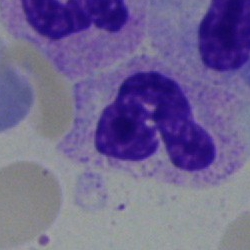

Cell — neutrophil (segmented).